Bone marrow smear.
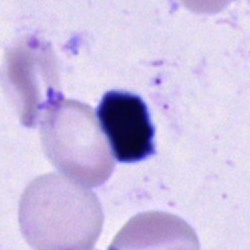{"cell_type": "unidentifiable cell"}